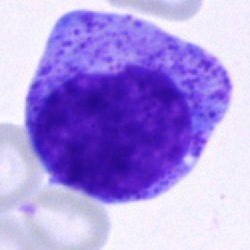

The cell shown is a progranulocyte.